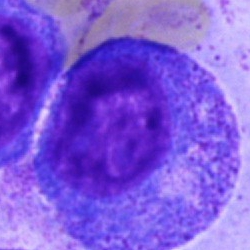

A progranulocyte.